Bone marrow smear — 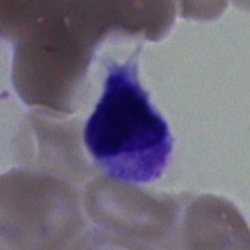 Morphological class — lymphocyte.